Bone marrow aspirate smear — 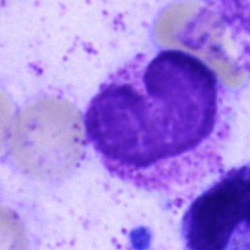 Cell = artifact.